Image size 250×250; bone marrow aspirate smear:
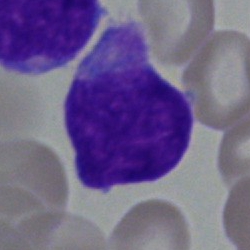Morphology → blast.